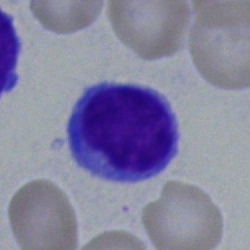

A lymphocyte.